Bone marrow smear:
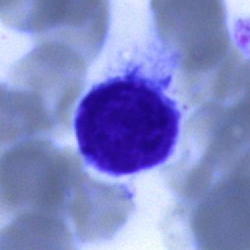Cell: lymphocyte.